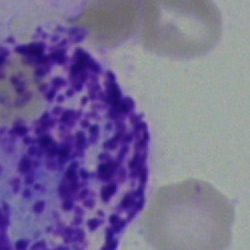Cell = other cell type.